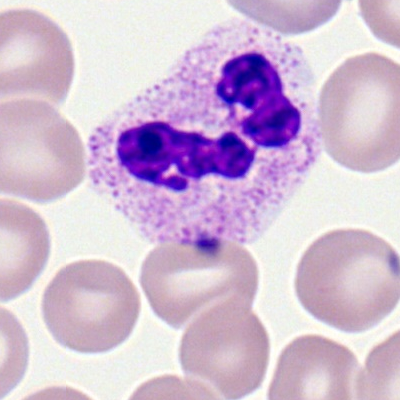 Segmented neutrophil.